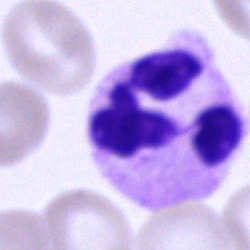Showing a polymorphonuclear neutrophil.